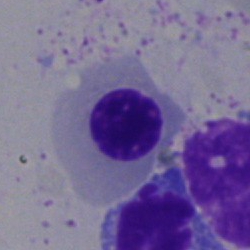The cell shown is a normoblast.